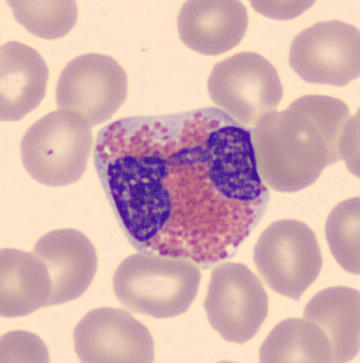
An eosinophilic granulocyte. Image: Peripheral blood smear.